Bone marrow smear — 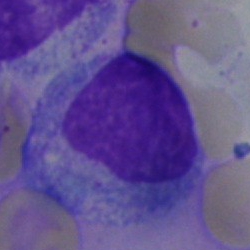Q: What cell is this?
A: This is a blast.